Bone marrow aspirate smear · 40× objective, oil immersion: 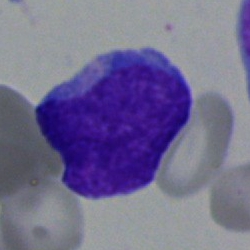Blast.